Pappenheim-stained; bone marrow aspirate smear
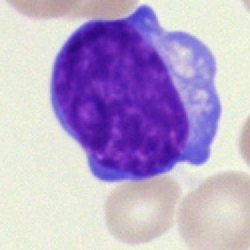
Q: Identify the cell.
A: A blast.